Bone marrow aspirate smear — 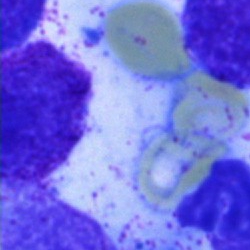
Showing an artifact.